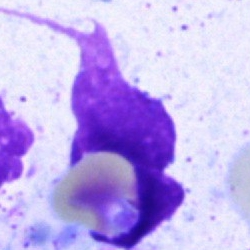Morphology → artefact.